Bone marrow aspirate smear.
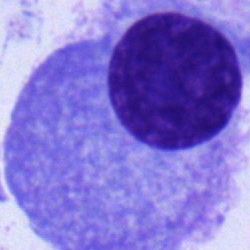

Cell — plasmacyte.